Cropped around one cell; bone marrow smear.
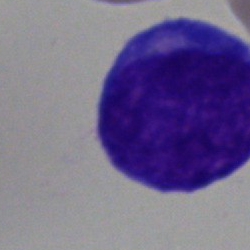
Impression → blast.